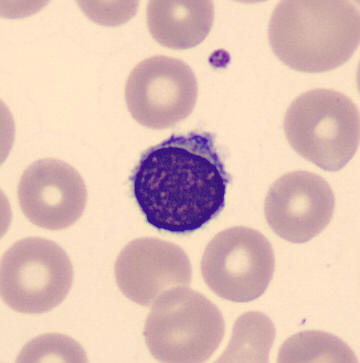

A lymphocyte.